Bone marrow smear — 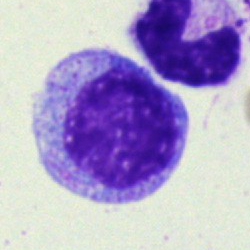

Specimen: bone marrow smear.
Morphological class: progranulocyte.